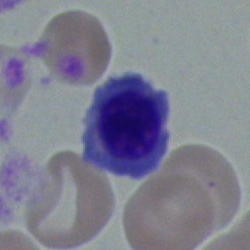The cell shown is a normoblast.